Bone marrow aspirate smear — 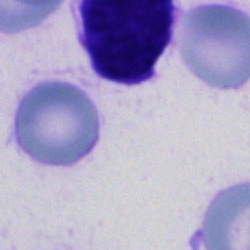

Cell: unidentifiable cell.